Image size 250×250. 40× objective, oil immersion. Bone marrow smear: 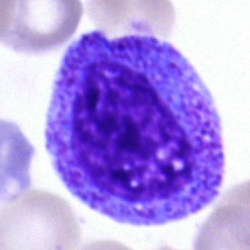 Showing a progranulocyte.